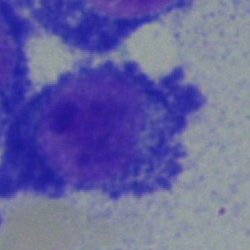Morphology — plasmacyte.